40× oil immersion · bone marrow smear · image size 250×250.
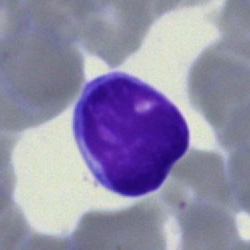
Cell: lymphocyte.